Bone marrow smear:
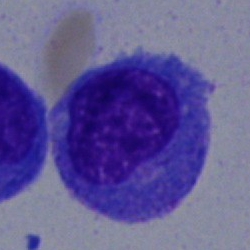Classification — blast.